Peripheral blood film: 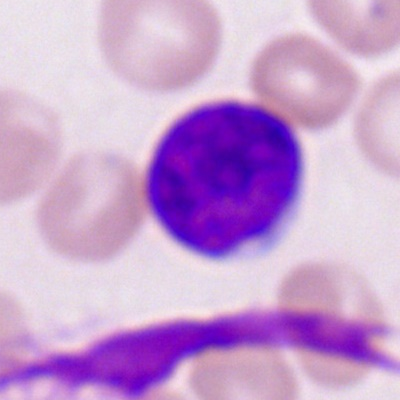Classification = myeloid blast.